Bone marrow smear: 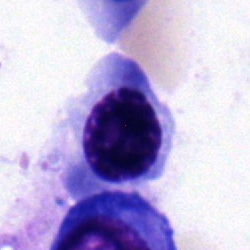

Morphological class: erythroblast.